Bone marrow smear: 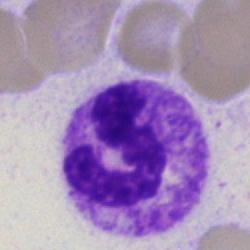
Morphological class: neutrophil (segmented).